40× objective, oil immersion; bone marrow aspirate smear; May-Grünwald-Giemsa/Pappenheim stain — 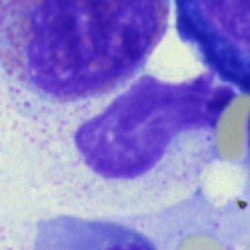

Morphology consistent with an artefact.